Bone marrow aspirate smear — 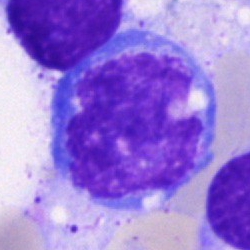

Cell = monocyte.